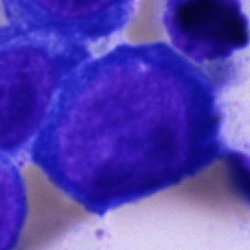Q: What cell is this?
A: A proerythroblast.